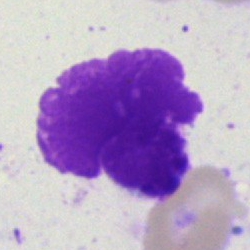Morphology consistent with an artifact.